250×250 px; bone marrow smear.
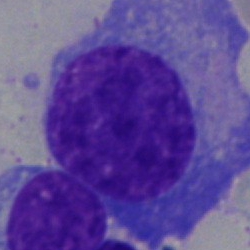
Q: What cell is this?
A: A plasmacyte.